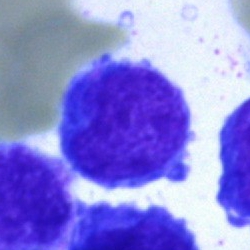 {"cell_type": "blast"}